Bone marrow smear.
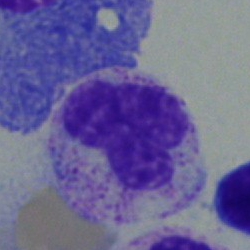{"cell_type": "band-form neutrophil", "lineage": "myeloid"}